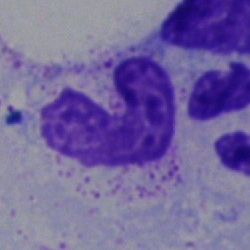
Band-form neutrophil.